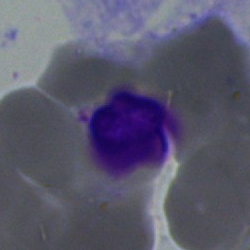 Q: Identify the cell.
A: Lymphocyte.